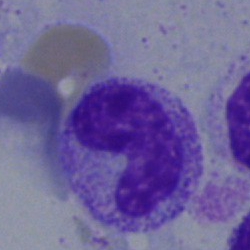Specimen: bone marrow aspirate smear.
Cell: neutrophil (band).